Bone marrow aspirate smear — 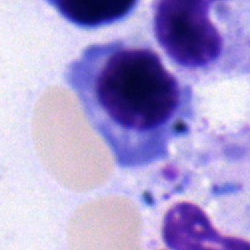 Specimen: bone marrow aspirate smear.
Morphological class: plasmacyte.